Peripheral blood film
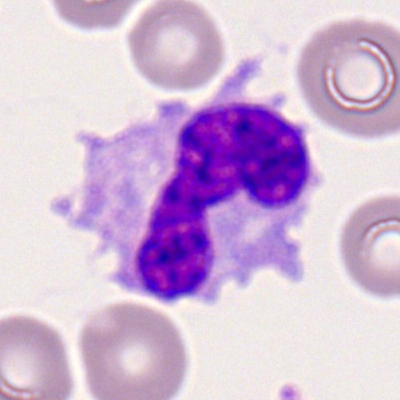The cell shown is a monocyte.